250×250 px. Bone marrow aspirate smear:
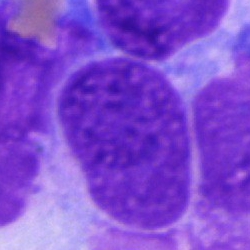
Cell type — artifact.